Bone marrow aspirate smear. Image size 250×250
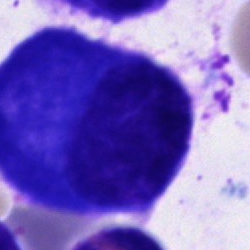
Q: What type of cell is this?
A: A plasmacyte.